Bone marrow aspirate smear
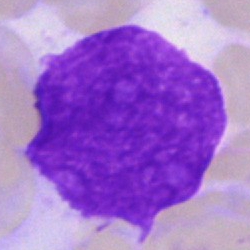
Specimen: bone marrow smear.
Morphological class: artefact.